Bone marrow aspirate smear · single-cell crop.
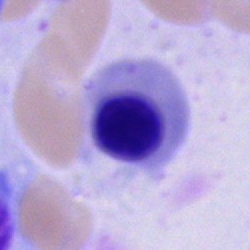Specimen: bone marrow aspirate smear.
Morphological class: nucleated red blood cell.
Lineage: erythroid.